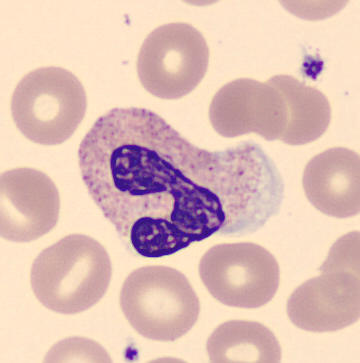
Cell type = neutrophil (band).